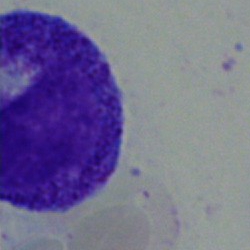

Classification: promyelocyte.